Bone marrow smear. May-Grünwald-Giemsa/Pappenheim stain
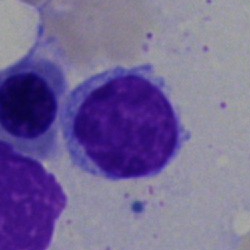

Classification = lymphocyte.